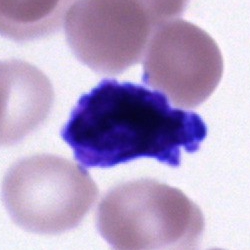 Q: What is the morphological classification of this cell?
A: This is an unidentifiable cell.